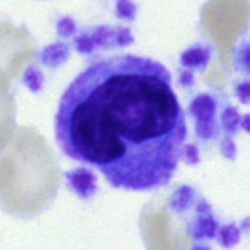
Morphology → monocyte.